40× objective, oil immersion · bone marrow aspirate smear · cropped around one cell: 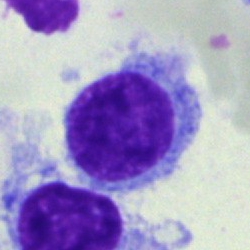
Q: What type of cell is this?
A: A hairy cell.